Bone marrow smear. 40× objective, oil immersion — 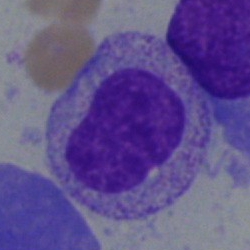
Specimen: bone marrow smear.
Cell type: myelocyte.
Lineage: myeloid.